Peripheral blood film:
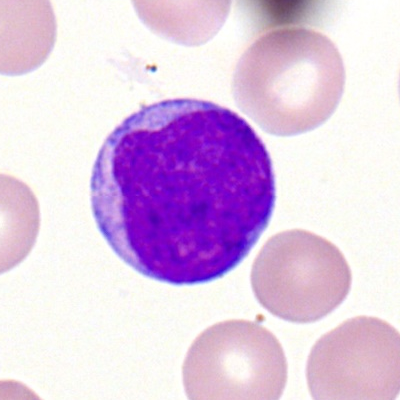

{"cell_type": "myeloid blast", "lineage": "myeloid"}